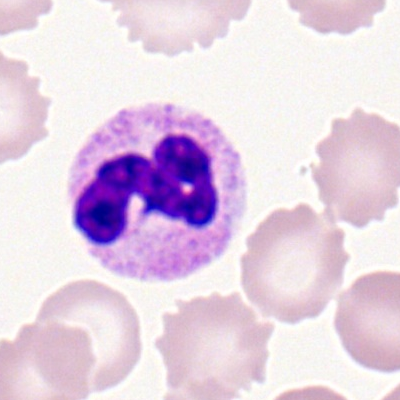
Cell type — segmented neutrophil.